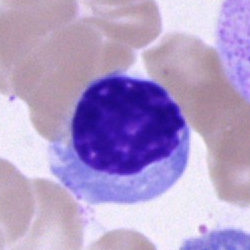

Morphological class: normoblast.